Bone marrow aspirate smear · cropped around one cell — 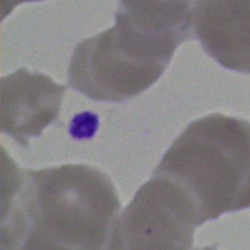This is an artefact.